Bone marrow aspirate smear; 40× oil immersion:
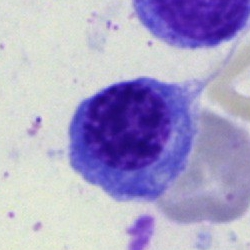
Cell — nucleated red blood cell.